Bone marrow smear:
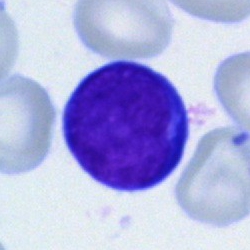

Q: What is shown here?
A: A lymphocyte.